Bone marrow smear:
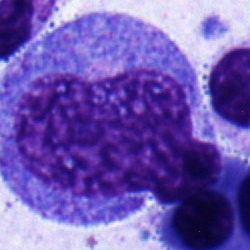
Specimen: bone marrow smear.
Classification: promyelocyte.
Lineage: myeloid.